Bone marrow smear: 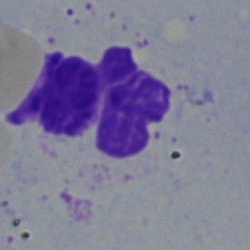 Showing a segmented neutrophil.